250 by 250 pixels. Bone marrow smear — 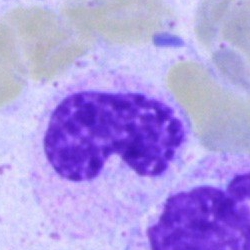 Morphology consistent with a band neutrophil.